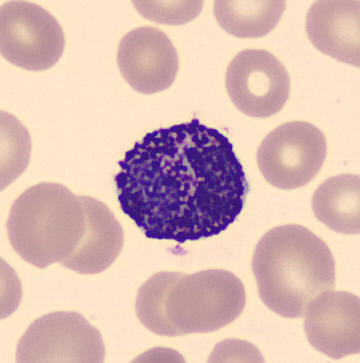

{"cell_type": "basophilic granulocyte"}